Bone marrow smear:
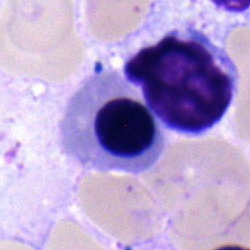Showing a nucleated red cell.